Bone marrow smear: 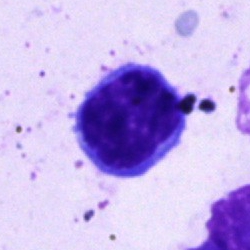
Classification: lymphocyte.